Bone marrow aspirate smear. 40× objective, oil immersion — 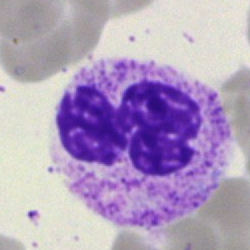

A polymorphonuclear neutrophil.